Bone marrow aspirate smear: 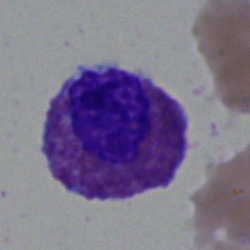 Impression → eosinophilic granulocyte.